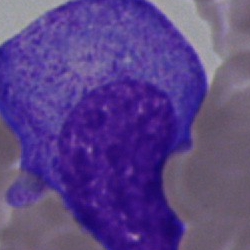Bone marrow smear showing a promyelocyte.